Brightfield, 40× oil-immersion objective; bone marrow aspirate smear:
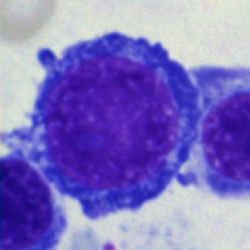 Specimen: bone marrow aspirate smear.
Classification: nucleated red cell.